Field centered on one cell; 360 by 363 pixels; peripheral blood smear: 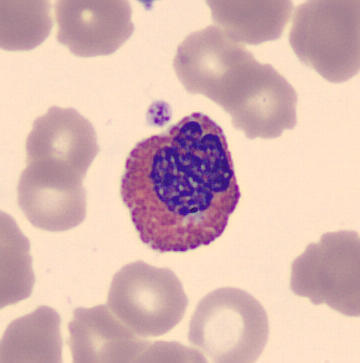This is an eosinophil.